40× oil immersion; 250×250; bone marrow aspirate smear.
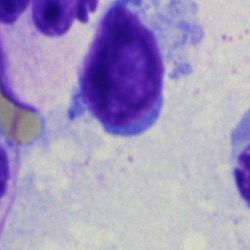 Q: Which cell type is shown here?
A: Lymphocyte.